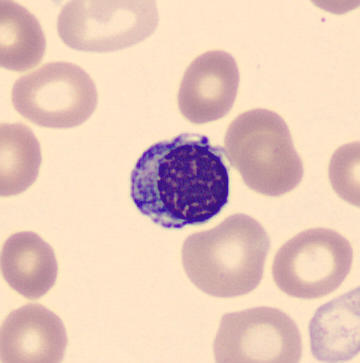

Morphology — normoblast.